Image size 250×250 · bone marrow smear:
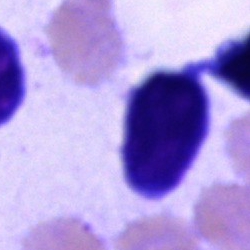Q: What is shown here?
A: This is an unidentifiable cell.